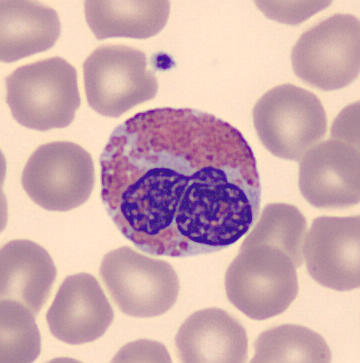Specimen: peripheral blood smear.
Cell type: eosinophilic granulocyte.
Lineage: myeloid.